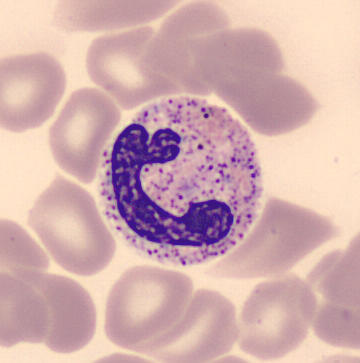

Cell at the center identified as a band neutrophil. Image: Peripheral blood film.